Bone marrow aspirate smear.
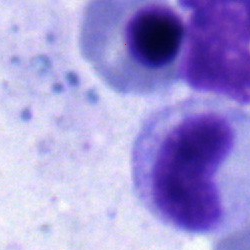

Cell — nucleated red blood cell.